Field centered on one cell. Bone marrow smear. Pappenheim-stained
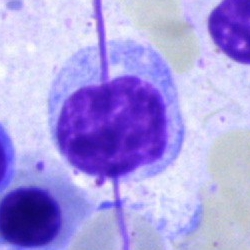

Specimen: bone marrow smear.
Cell type: lymphocyte.
Lineage: lymphoid.